Bone marrow aspirate smear: 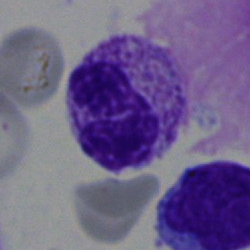
Q: What is shown here?
A: Neutrophil (segmented).